Bone marrow aspirate smear; 250×250 — 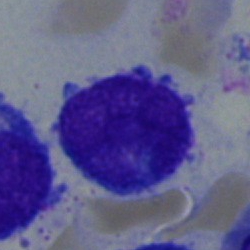

Cell — blast cell.